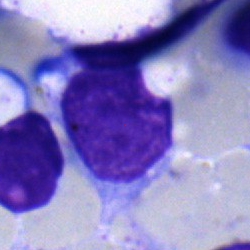Classification: lymphocyte.